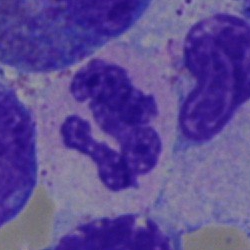Specimen: bone marrow smear.
Cell type: segmented neutrophil.